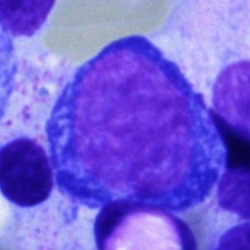
Specimen: bone marrow aspirate smear.
Classification: nucleated red cell.
Lineage: erythroid.